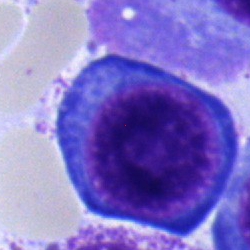

Morphological class — erythroblast.